Bone marrow aspirate smear · field centered on one cell — 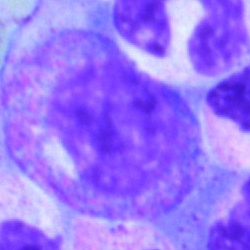
Q: What is shown here?
A: Myelocyte.